Bone marrow aspirate smear. Image size 250×250
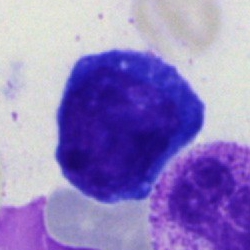 Showing an erythroblast.